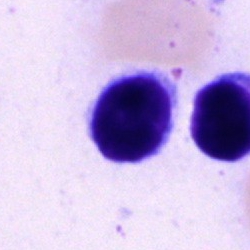 Impression → lymphocyte.